Bone marrow aspirate smear — 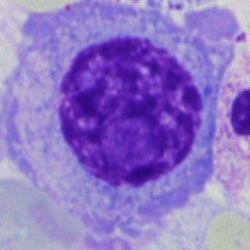
The cell is plasma cell.